Bone marrow smear; 250×250 px.
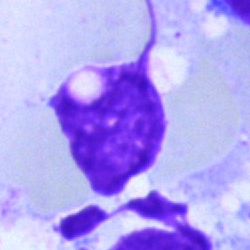
Morphology consistent with an artifact.